Bone marrow smear:
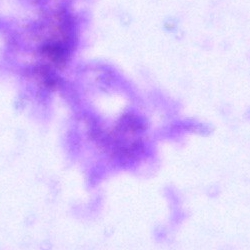

Morphology consistent with an artefact.